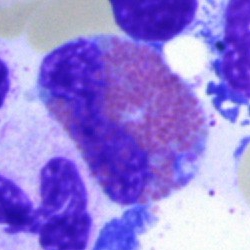 Showing an eosinophilic granulocyte.